Bone marrow aspirate smear — 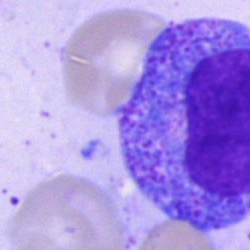Classification — promyelocyte.